40× oil immersion. May-Grünwald-Giemsa stain. Bone marrow aspirate smear:
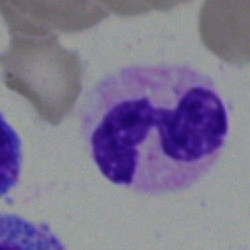
The classification is polymorphonuclear neutrophil.